Bone marrow smear. MGG-stained:
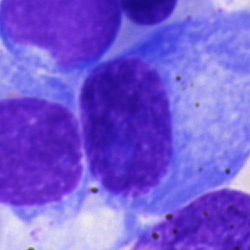
Morphology consistent with a plasma cell.